May-Grünwald-Giemsa stain; bone marrow aspirate smear — 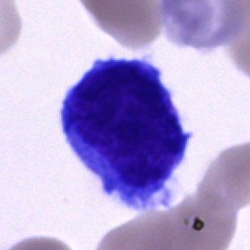
Morphology consistent with a blast.